Bone marrow smear; cropped around one cell
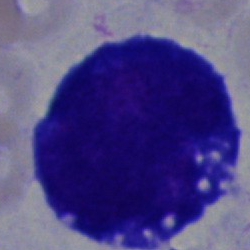

{"cell_type": "blast"}